Bone marrow smear: 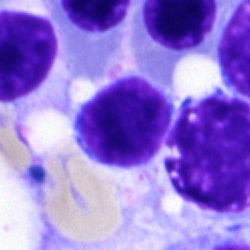
Cell at the center identified as a lymphocyte.